Bone marrow aspirate smear. Cropped around one cell. 40× objective, oil immersion
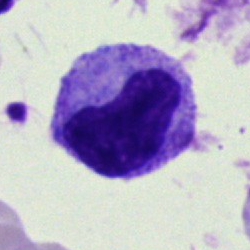The cell shown is a neutrophil (band).